Bone marrow aspirate smear; 40× objective, oil immersion; 250 by 250 pixels — 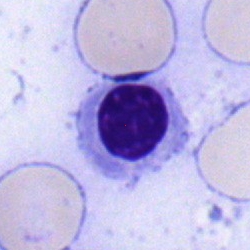
Impression → normoblast.